Bone marrow smear: 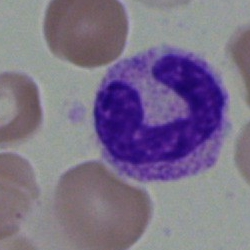Cell — polymorphonuclear neutrophil.